Bone marrow smear:
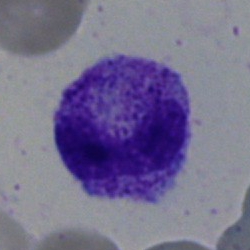 Specimen: bone marrow smear.
Cell: segmented neutrophil.
Lineage: myeloid.